400×400 · peripheral blood film · Romanowsky-type stain.
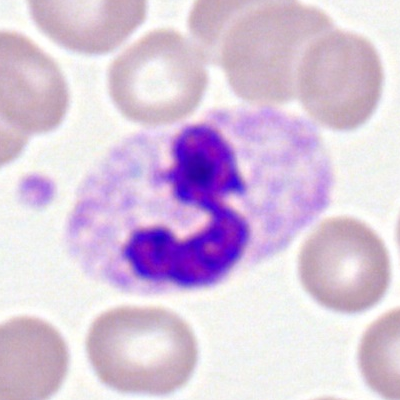

{"cell_type": "neutrophil (segmented)", "lineage": "myeloid"}